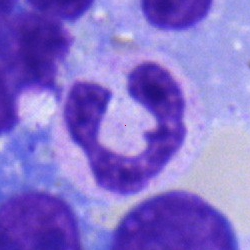

This is a polymorphonuclear neutrophil.